Bone marrow smear — 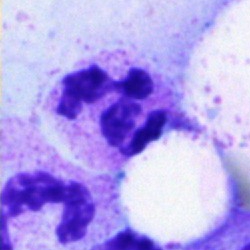
Cell at the center identified as a neutrophil (segmented).